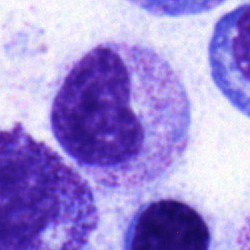Specimen: bone marrow aspirate smear.
Classification: metamyelocyte.
Lineage: myeloid.